Bone marrow smear. Image size 250×250
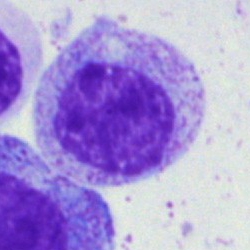

Q: What cell is this?
A: It is a myelocyte.